Bone marrow smear. Image size 250×250.
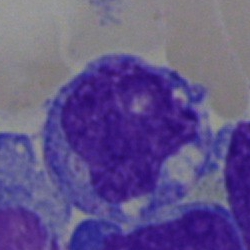

Cell at the center identified as a monocyte.